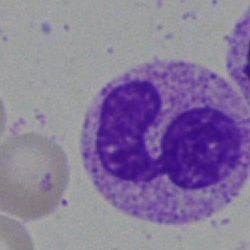
Morphology — neutrophil (segmented).